Bone marrow smear.
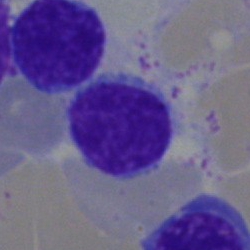

Morphology consistent with a lymphocyte.